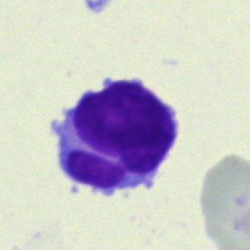 Specimen: bone marrow smear.
Cell type: lymphocyte.
Lineage: lymphoid.